Cropped around one cell · bone marrow smear:
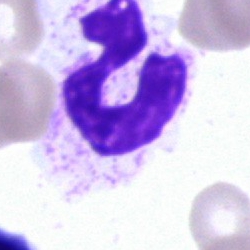

Impression — neutrophil (segmented).